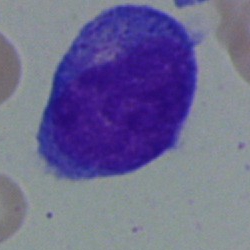Q: What is shown here?
A: Blast cell.